Bone marrow aspirate smear:
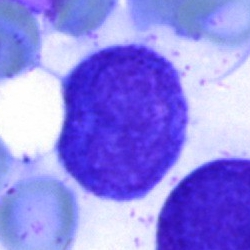Q: Which cell type is shown here?
A: It is an unidentifiable cell.